Bone marrow smear:
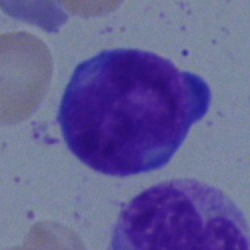

Specimen: bone marrow smear.
Cell: blast cell.